Cell of interest centered in the field; bone marrow aspirate smear; brightfield microscopy, 40× oil immersion
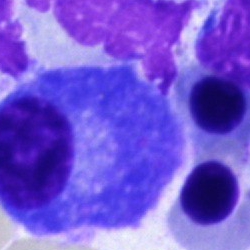Morphology — plasmacyte.